Bone marrow smear: 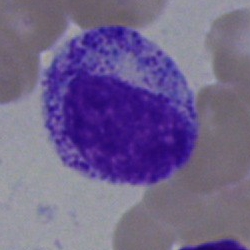

Specimen: bone marrow smear.
Cell: myelocyte.
Lineage: myeloid.